Bone marrow smear
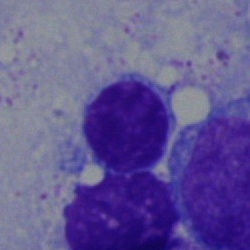
Morphology consistent with a lymphocyte.